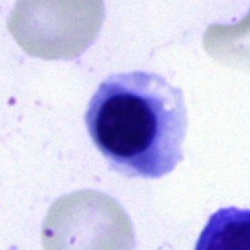

Nucleated red cell.